Bone marrow aspirate smear. MGG-stained. Cell of interest centered in the field.
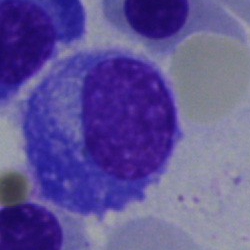 Specimen: bone marrow aspirate smear.
Classification: plasmacyte.
Lineage: lymphoid.